Brightfield microscopy, 40× oil immersion; bone marrow smear.
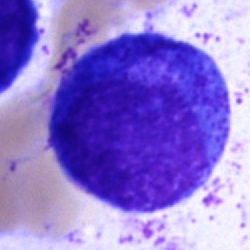 The cell shown is a promyelocyte.